Field centered on one cell. Bone marrow aspirate smear:
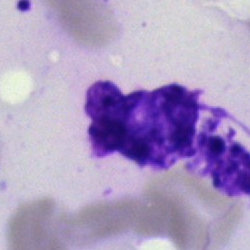 Cell at the center identified as an artifact.